Bone marrow aspirate smear. Pappenheim-stained: 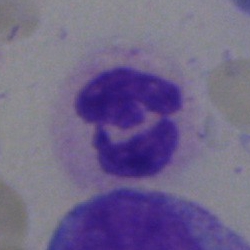
A polymorphonuclear neutrophil.